Field centered on one cell · bone marrow aspirate smear
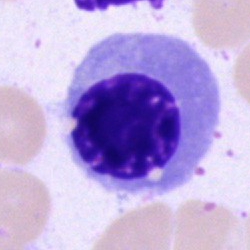 A nucleated red cell.